Bone marrow aspirate smear:
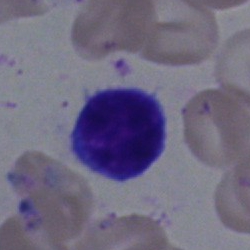 Morphology → lymphocyte.